Cell of interest centered in the field; bone marrow aspirate smear:
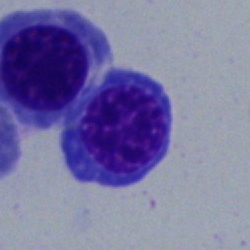 A nucleated red blood cell.